Bone marrow smear — 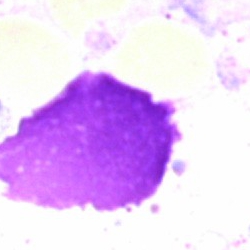 The cell type is artifact.